Peripheral blood smear.
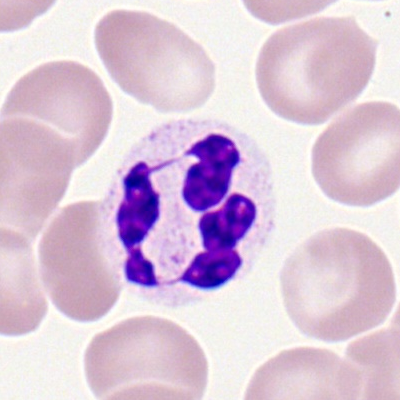 The cell is polymorphonuclear neutrophil.